Bone marrow aspirate smear: 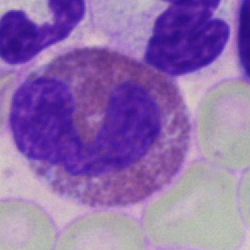Morphology — eosinophil.